Bone marrow smear — 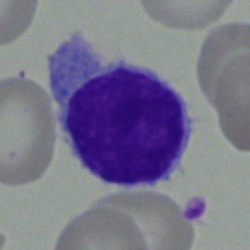The cell shown is a lymphocyte.